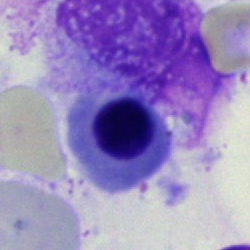

The cell type is nucleated red cell.